400×400 px. Peripheral blood film. M8 digital microscope (Precipoint), 100× oil immersion
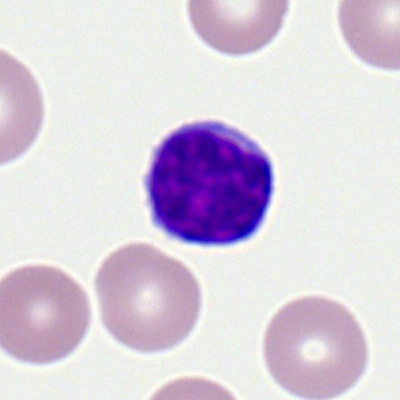This is a lymphocyte.